Bone marrow smear
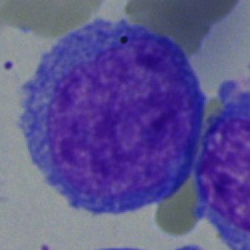 Specimen: bone marrow aspirate smear.
Cell type: blast cell.